400×400 · peripheral blood film: 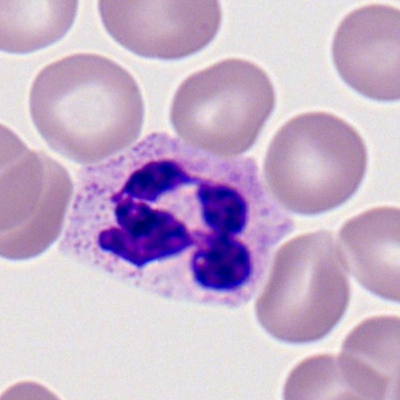 This is a neutrophil (segmented).